Bone marrow aspirate smear:
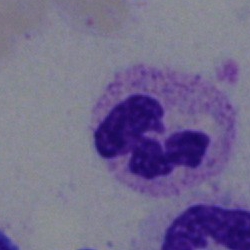
Specimen: bone marrow aspirate smear.
Classification: segmented neutrophil.